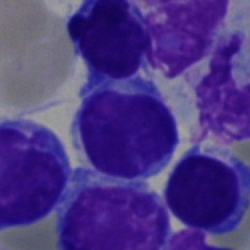
Single-cell crop from a bone marrow smear: lymphocyte.